Bone marrow smear
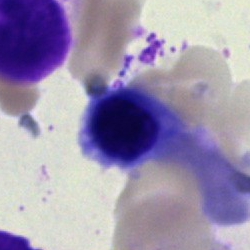
Morphological class = nucleated red blood cell.